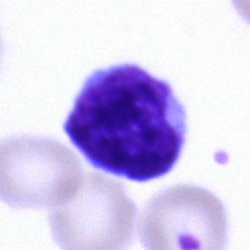

A lymphocyte on a bone marrow smear.